Bone marrow aspirate smear · image size 250×250
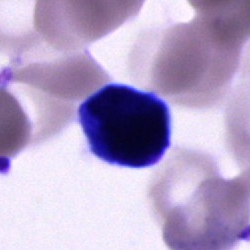 Specimen: bone marrow smear.
Cell type: unidentifiable cell.